Bone marrow aspirate smear · cropped around one cell.
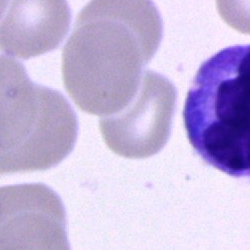Monocyte.